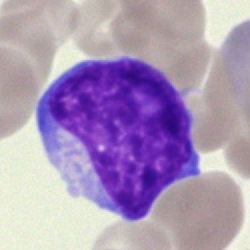
Specimen: bone marrow aspirate smear.
Classification: blast.